Bone marrow aspirate smear
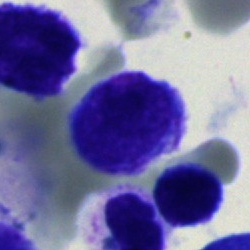 Cell = lymphocyte.